Bone marrow aspirate smear
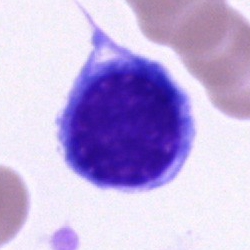 {"cell_type": "nucleated red cell"}